May-Grünwald-Giemsa/Pappenheim stain · bone marrow smear: 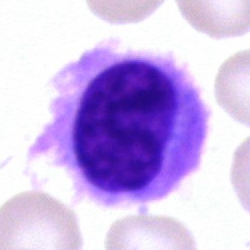
Morphology → hairy cell.